Bone marrow smear:
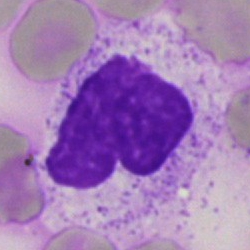

The morphological class is artefact.